Peripheral blood film; Romanowsky-type stain — 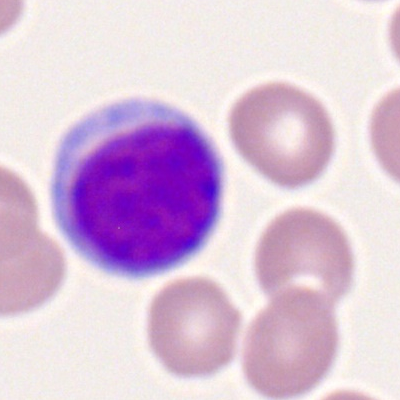Morphology consistent with a lymphocyte.